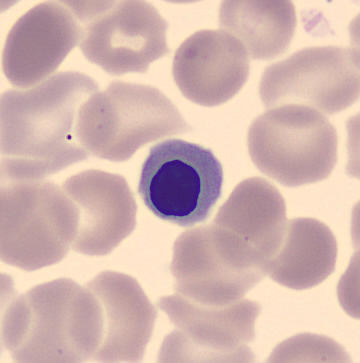
Peripheral blood film. Cell type: nucleated red cell.